Peripheral blood film:
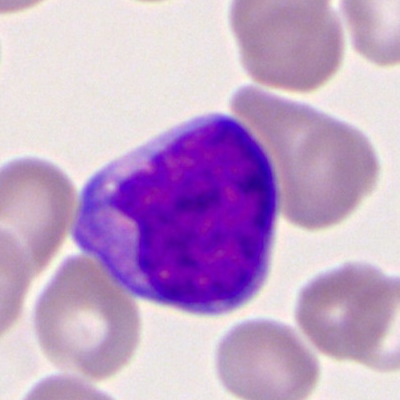Cell type — myeloblast.